Bone marrow aspirate smear.
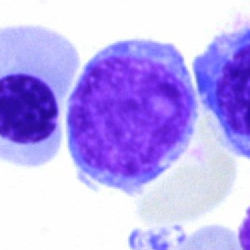

The classification is lymphocyte.